Bone marrow aspirate smear.
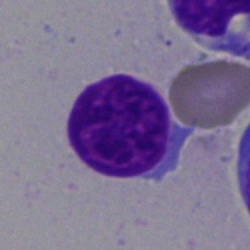

Morphology consistent with a lymphocyte.